Cropped around one cell · image size 400×400 · peripheral blood film.
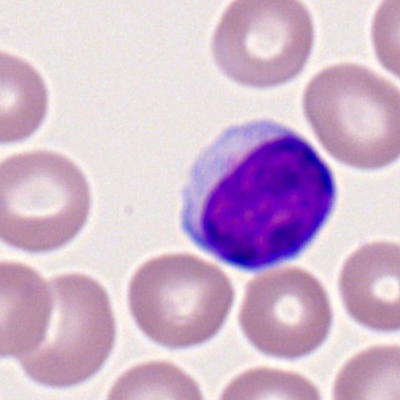Lymphocyte.